Peripheral blood film: 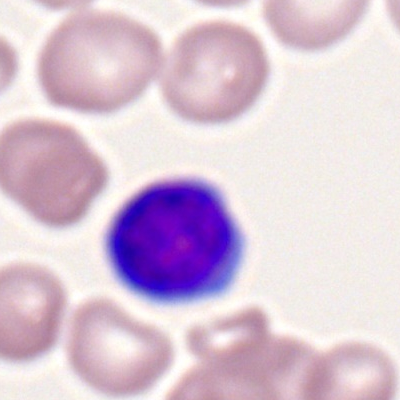 {"cell_type": "lymphocyte"}